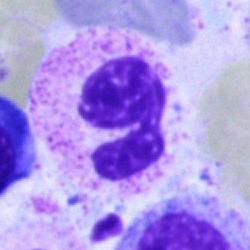Morphology — segmented neutrophil.